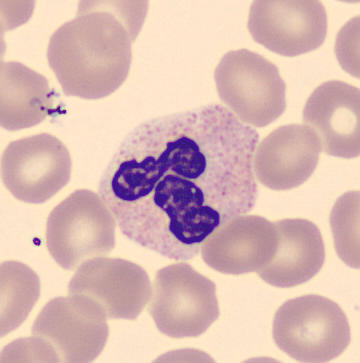
The cell type is polymorphonuclear neutrophil.

Peripheral blood film.